May-Grünwald-Giemsa stain; bone marrow smear:
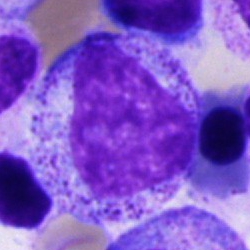Impression → progranulocyte.